Bone marrow aspirate smear
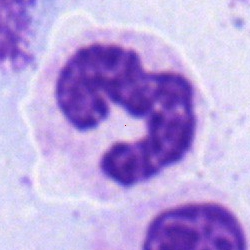A segmented neutrophil.